Peripheral blood smear.
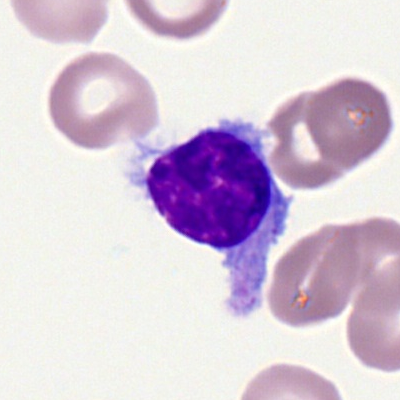
{"cell_type": "typical lymphocyte", "lineage": "lymphoid"}